Bone marrow smear.
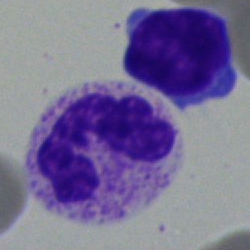Specimen: bone marrow smear.
Cell type: neutrophil (segmented).
Lineage: myeloid.